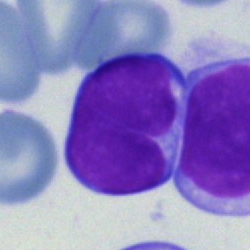
Cell type: lymphocyte.